Bone marrow aspirate smear.
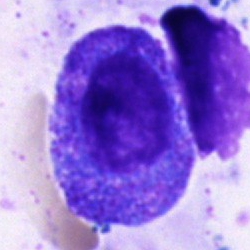 The morphological class is progranulocyte.